Bone marrow aspirate smear; cell of interest centered in the field — 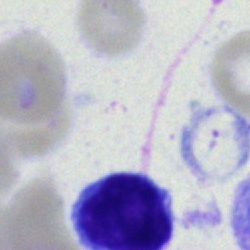 Morphological class — lymphocyte.